Bone marrow aspirate smear — 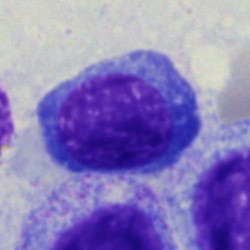Cell — erythroblast.